100× oil immersion. Peripheral blood film. Cropped around one cell.
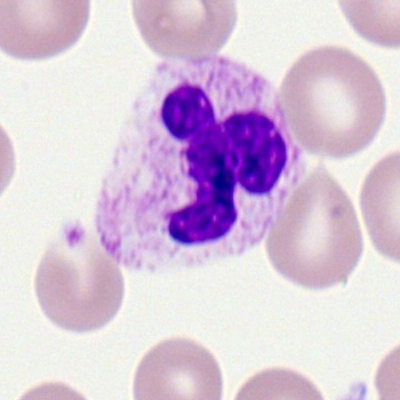

Specimen: peripheral blood smear.
Morphological class: neutrophil (segmented).
Lineage: myeloid.